Bone marrow aspirate smear: 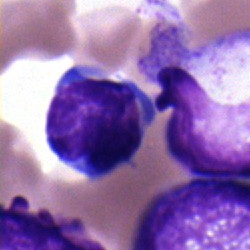

Morphology → lymphocyte.